Bone marrow aspirate smear.
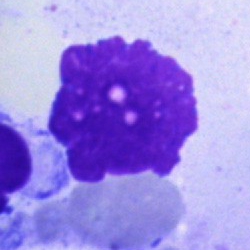
Morphology consistent with an artifact.